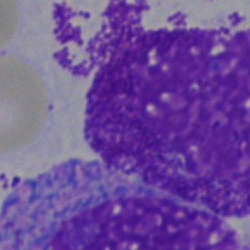
Cell type — artefact.